Bone marrow aspirate smear · 250×250.
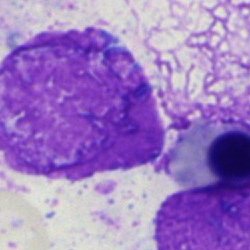Morphological class — artefact.